Bone marrow aspirate smear. May-Grünwald-Giemsa stain: 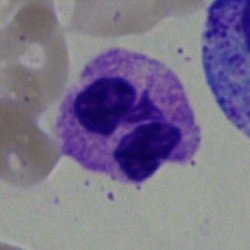
A polymorphonuclear neutrophil.